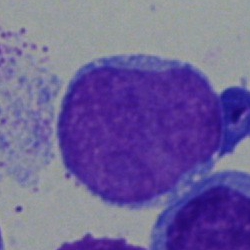 This is a blast.